Bone marrow smear; 40× oil immersion; cell of interest centered in the field
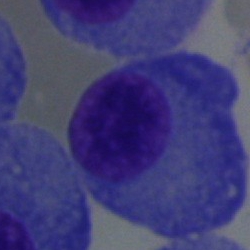
Q: What is shown here?
A: It is a plasmacyte.